Bone marrow smear: 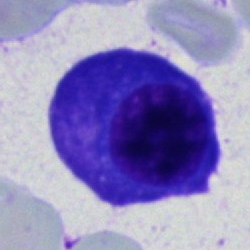This is a plasma cell.